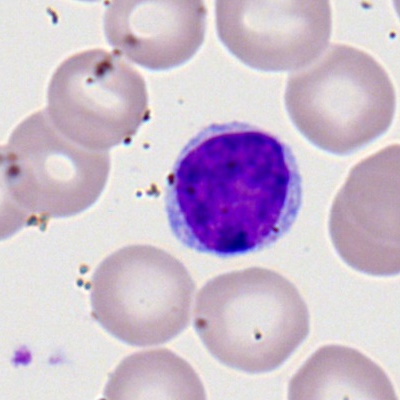Q: What is the morphological classification of this cell?
A: Lymphocyte.